Bone marrow aspirate smear
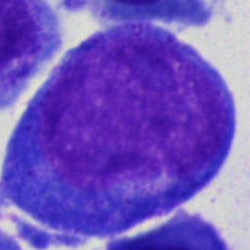Pronormoblast.